Bone marrow smear; cell of interest centered in the field
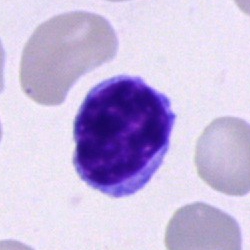
Cell = lymphocyte.